Bone marrow smear.
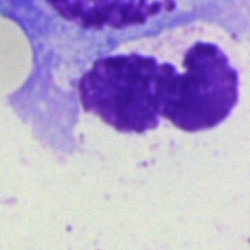
Cell = artefact.